Bone marrow aspirate smear: 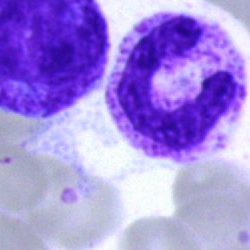Polymorphonuclear neutrophil.